Peripheral blood film.
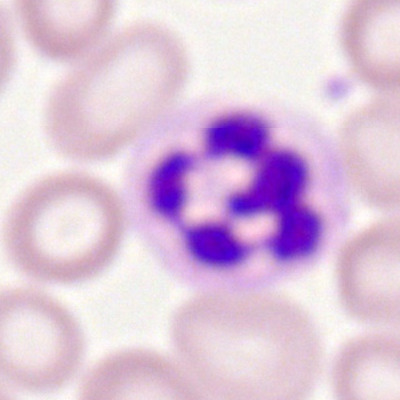

Q: What type of cell is this?
A: This is a segmented neutrophil.